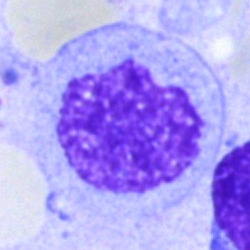

Q: What is shown here?
A: This is an artifact.